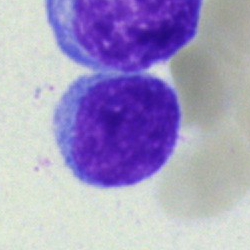

A blast cell on a bone marrow smear.